Bone marrow aspirate smear.
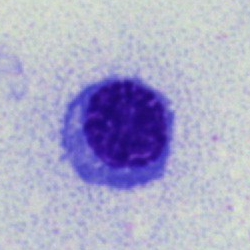 This is a normoblast.